Field centered on one cell; bone marrow aspirate smear; Pappenheim-stained: 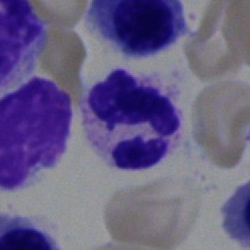Q: What type of cell is this?
A: This is a polymorphonuclear neutrophil.